Bone marrow aspirate smear:
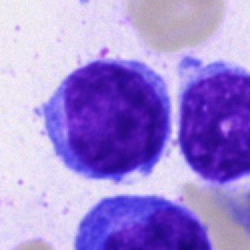 Morphological class = lymphocyte.